Bone marrow aspirate smear: 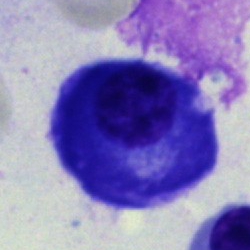Cell = plasma cell.